Peripheral blood film.
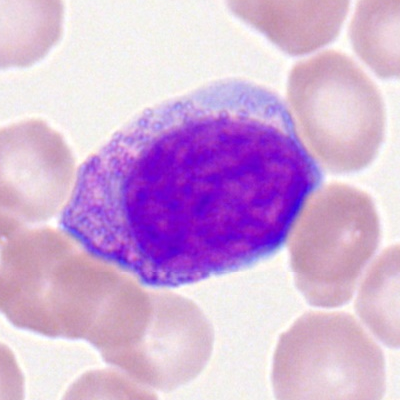
{"cell_type": "promyelocyte"}